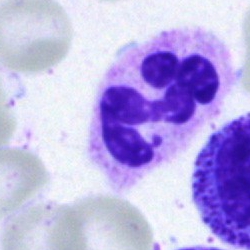

Q: What cell is this?
A: It is a segmented neutrophil.